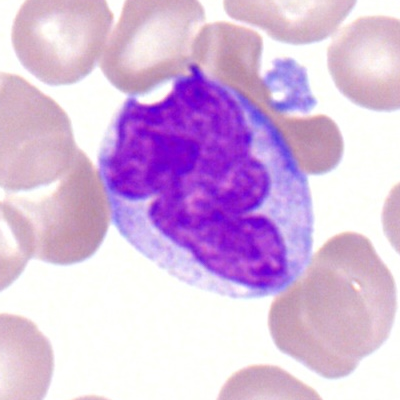 Q: What is the morphological classification of this cell?
A: This is a monocyte.